Image size 250×250; bone marrow smear.
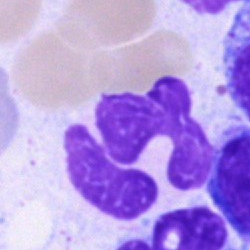
Impression → polymorphonuclear neutrophil.